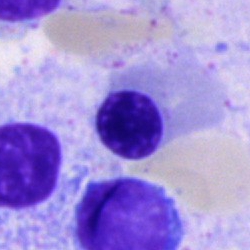

Morphology consistent with a normoblast.